MGG-stained; peripheral blood film:
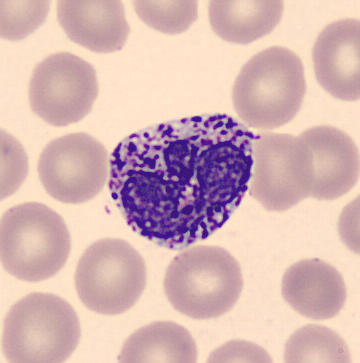Cell: basophilic granulocyte.